Peripheral blood film
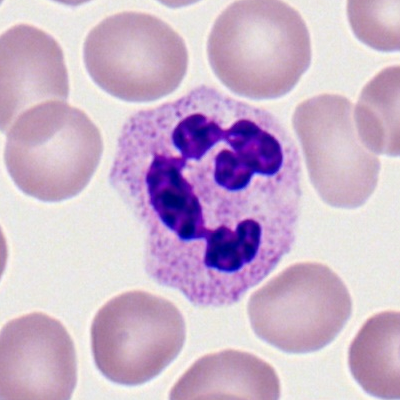
Cell type: polymorphonuclear neutrophil.